Bone marrow aspirate smear
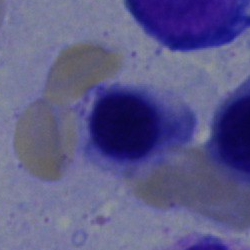

Morphological class — normoblast.